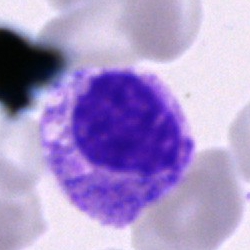Q: What cell is this?
A: A polymorphonuclear neutrophil.